40× oil immersion · 250 by 250 pixels · bone marrow aspirate smear:
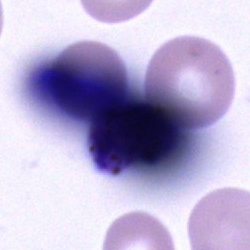

Specimen: bone marrow smear.
Morphological class: artifact.